Bone marrow aspirate smear. Cropped around one cell: 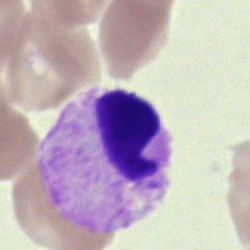 Specimen: bone marrow aspirate smear.
Morphological class: unidentifiable cell.